Bone marrow aspirate smear.
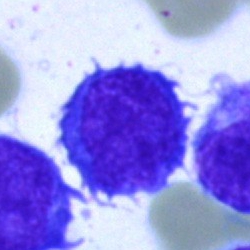This is a blast.